Bone marrow smear
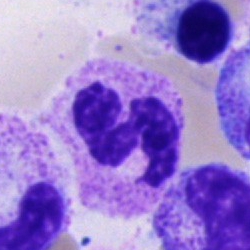

Specimen: bone marrow aspirate smear.
Morphological class: segmented neutrophil.
Lineage: myeloid.